Pappenheim-stained; bone marrow smear:
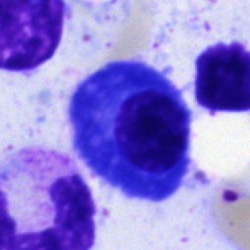
Impression → plasmacyte.